Pappenheim-stained. Single-cell crop. Bone marrow aspirate smear:
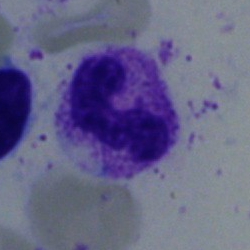Morphological class: polymorphonuclear neutrophil.